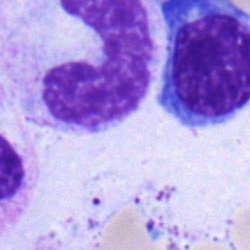

Specimen: bone marrow aspirate smear.
Cell: band neutrophil.
Lineage: myeloid.